Bone marrow smear
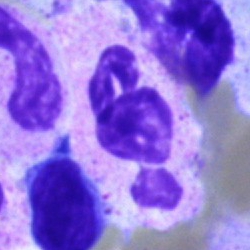Q: What is shown here?
A: This is a segmented neutrophil.